Bone marrow smear
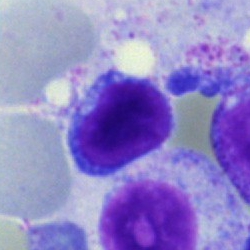Morphology consistent with a lymphocyte.